100× objective, oil immersion · peripheral blood film — 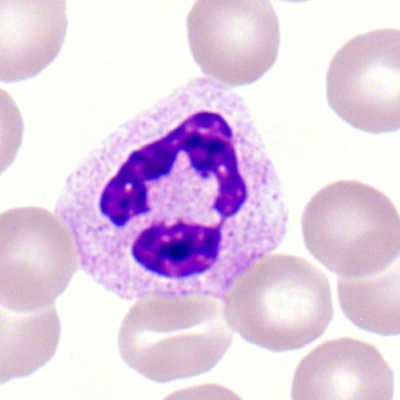
Polymorphonuclear neutrophil.